Bone marrow smear:
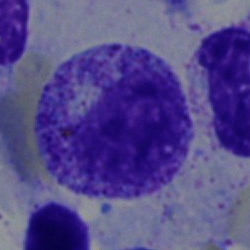

Morphology consistent with a myelocyte.